Bone marrow smear · 40× objective, oil immersion · MGG-stained: 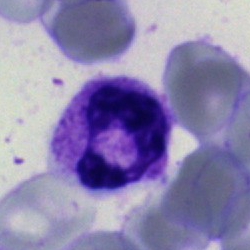 Impression — polymorphonuclear neutrophil.